Bone marrow aspirate smear
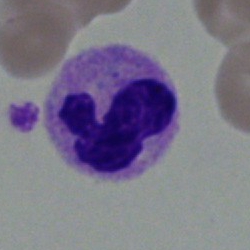
Q: What cell is this?
A: This is a polymorphonuclear neutrophil.